Bone marrow aspirate smear. Pappenheim-stained. Single-cell crop — 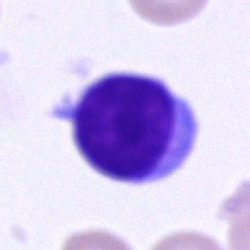
Specimen: bone marrow smear.
Morphological class: lymphocyte.